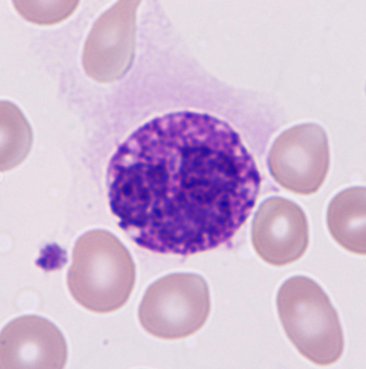 Morphological class = basophil.
Image: CellaVision DM96 digital cell image; peripheral blood film.